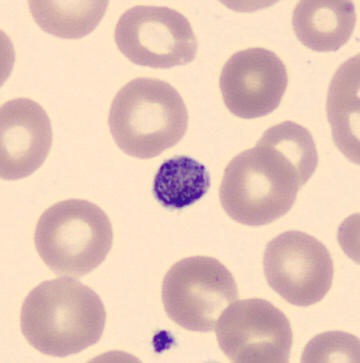Image: Peripheral blood film. This is a platelet.